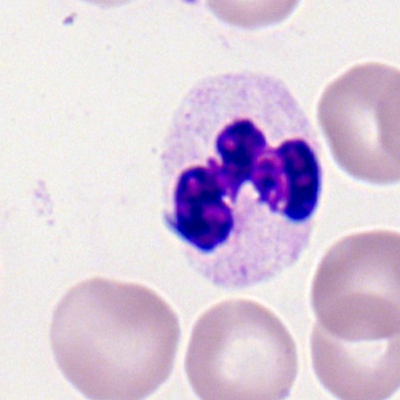

This is a neutrophil (segmented).